Bone marrow smear · 40× oil immersion · cell of interest centered in the field — 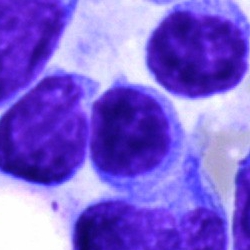
Q: What is the morphological classification of this cell?
A: It is a lymphocyte.